Bone marrow aspirate smear — 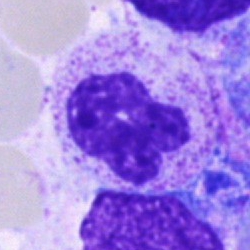

Cell = band-form neutrophil.